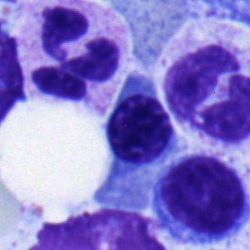 Cell at the center identified as a normoblast.